Bone marrow aspirate smear: 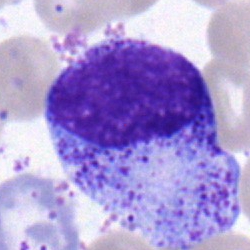
A myelocyte.